Cell of interest centered in the field · bone marrow smear:
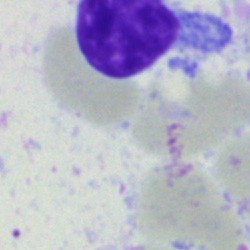

Morphology consistent with a lymphocyte.